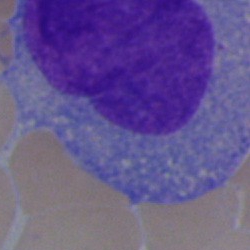
Cell type: blast.